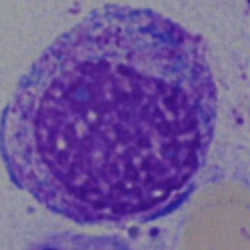

Impression → myelocyte.